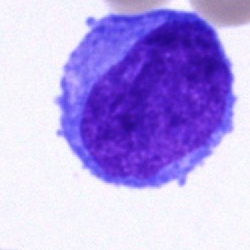

Q: What is shown here?
A: This is a blast cell.